Bone marrow smear.
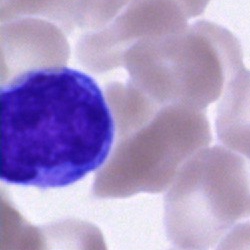
A monocyte.